Bone marrow aspirate smear:
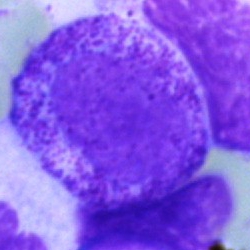 This is a myelocyte.